Bone marrow aspirate smear
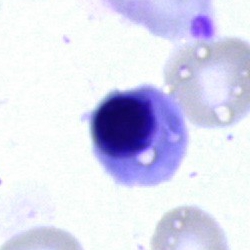
Specimen: bone marrow aspirate smear.
Cell type: normoblast.
Lineage: erythroid.